Bone marrow aspirate smear
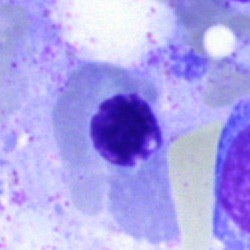

Morphology — erythroblast.